M8 digital microscope (Precipoint), 100× oil immersion; peripheral blood film: 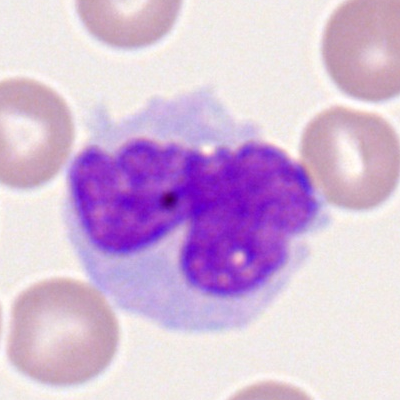
Classification: monocyte.